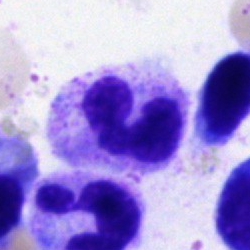 Polymorphonuclear neutrophil.